Bone marrow aspirate smear; brightfield microscopy, 40× oil immersion.
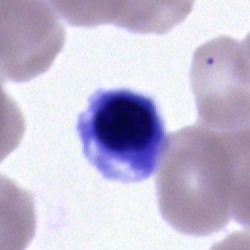

A normoblast.